40× oil immersion · bone marrow aspirate smear · May-Grünwald-Giemsa/Pappenheim stain.
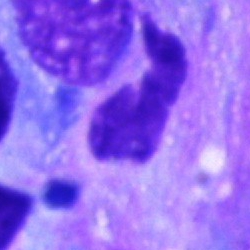 {"cell_type": "artefact"}